Brightfield, 40× oil-immersion objective. Single-cell crop. Bone marrow aspirate smear: 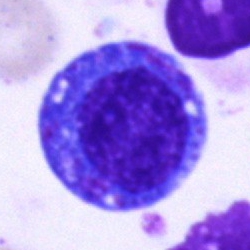Q: What is the morphological classification of this cell?
A: This is a progranulocyte.